Peripheral blood smear.
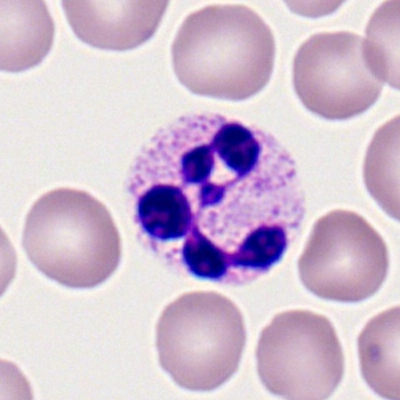

Impression — segmented neutrophil.